Brightfield microscopy, 40× oil immersion · bone marrow smear
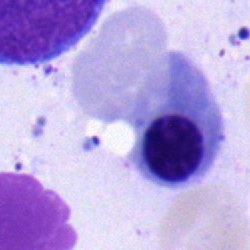

Q: What is shown here?
A: This is a nucleated red cell.